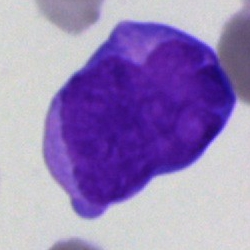

Bone marrow aspirate smear, cell at the center — blast.